Peripheral blood film; single-cell crop — 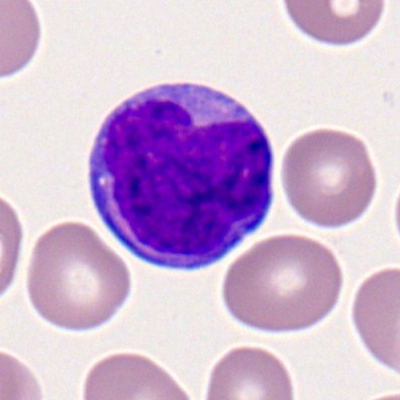 The morphological class is myeloid blast.